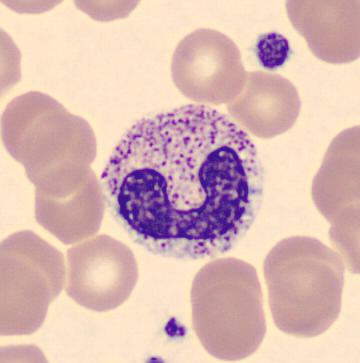
Single-cell crop from a peripheral blood smear: band neutrophil.